Bone marrow aspirate smear · 40× objective, oil immersion — 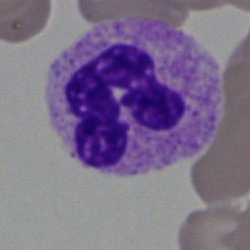

Cell type: segmented neutrophil.